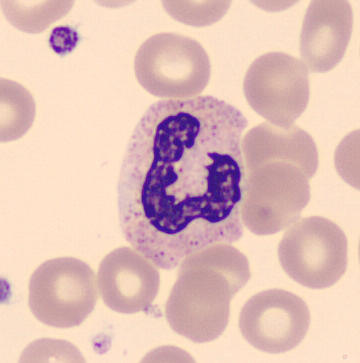

Cell: polymorphonuclear neutrophil. Preparation: Peripheral blood smear.